Bone marrow smear.
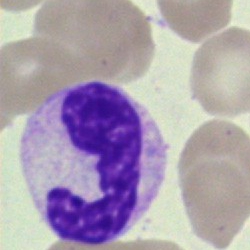A band neutrophil.